Bone marrow aspirate smear — 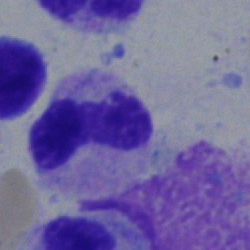Cell type = erythroblast.